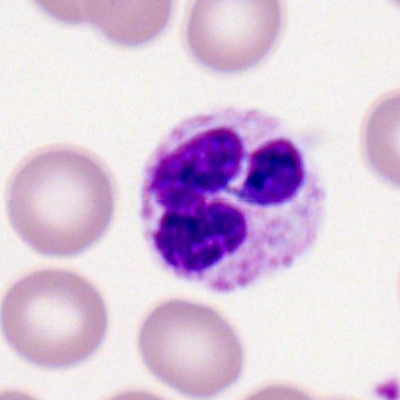 A polymorphonuclear neutrophil.